Peripheral blood smear; field centered on one cell — 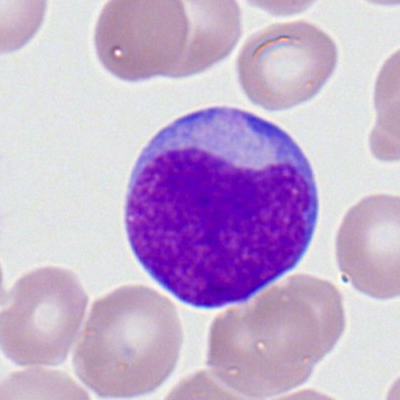

A myeloid blast.